250 by 250 pixels; bone marrow aspirate smear: 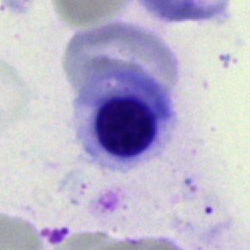The cell shown is an erythroblast.